Pappenheim-stained · bone marrow aspirate smear · brightfield, 40× oil-immersion objective
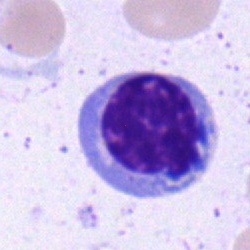
A nucleated red cell.